Bone marrow smear:
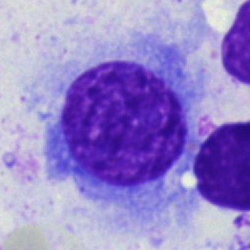

This is a plasma cell.